250×250 px. Bone marrow smear — 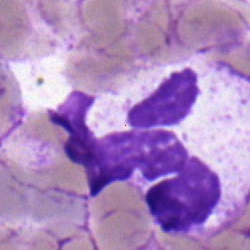Q: What is shown here?
A: This is a polymorphonuclear neutrophil.